Bone marrow smear
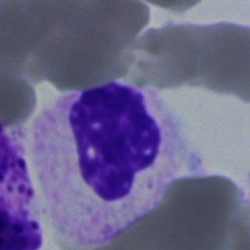 Specimen: bone marrow aspirate smear.
Classification: segmented neutrophil.
Lineage: myeloid.